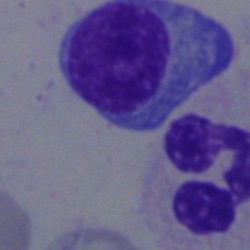
Classification: plasmacyte.